Field centered on one cell; bone marrow smear; 250×250 px: 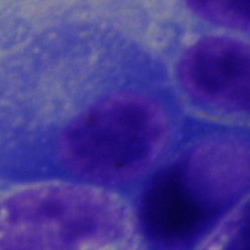

This is a plasmacyte.